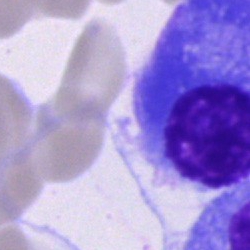 Specimen: bone marrow smear.
Classification: plasma cell.
Lineage: lymphoid.